Bone marrow smear · 250 by 250 pixels:
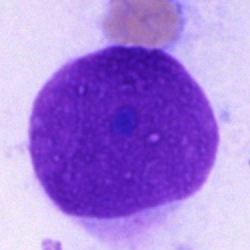

Specimen: bone marrow aspirate smear.
Morphological class: artifact.